Bone marrow aspirate smear: 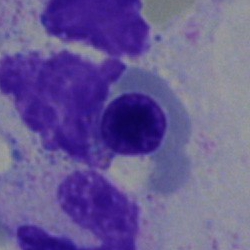 Morphological class — normoblast.